250 by 250 pixels. Bone marrow smear: 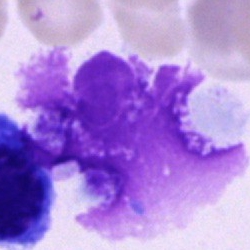Artefact.